Bone marrow aspirate smear.
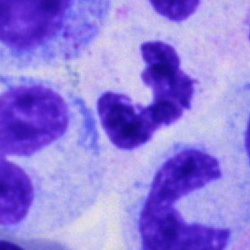Morphological class — segmented neutrophil.